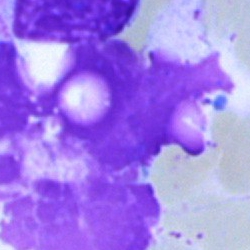Cell at the center identified as an artifact.